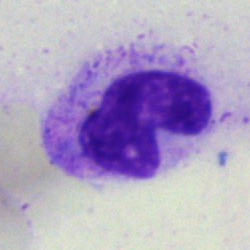Impression → band neutrophil.